Peripheral blood smear.
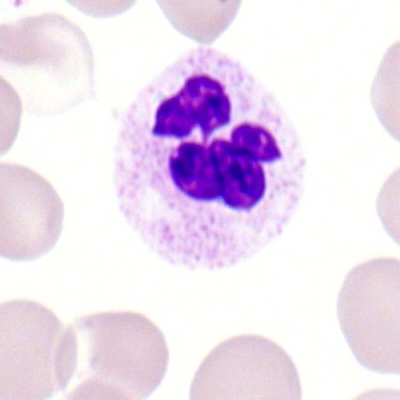

Classification: polymorphonuclear neutrophil.